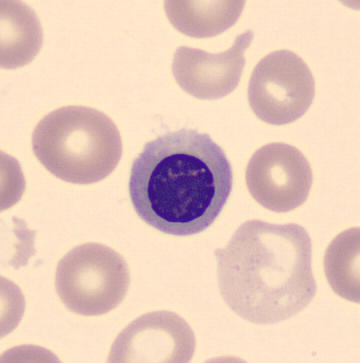Preparation: Peripheral blood film. Classification — normoblast.